Bone marrow smear. Brightfield, 40× oil-immersion objective.
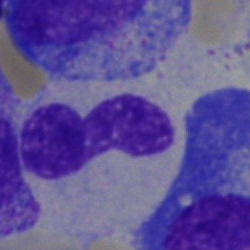

Cell type — band neutrophil.